Bone marrow aspirate smear.
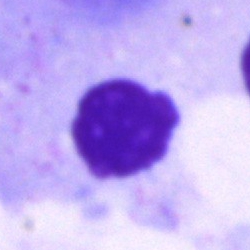
Cell = unidentifiable cell.